Bone marrow smear · MGG-stained:
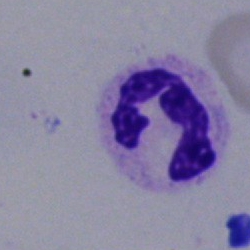Morphology — segmented neutrophil.